Field centered on one cell · brightfield microscopy, 40× oil immersion · bone marrow aspirate smear:
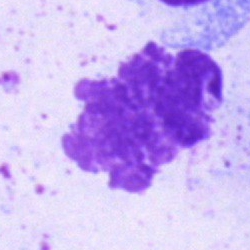

Cell = artifact.